250×250 px. Bone marrow aspirate smear. May-Grünwald-Giemsa stain — 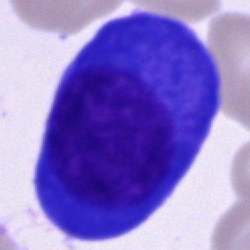
Classification: plasmacyte.